Cropped around one cell; 250×250; bone marrow aspirate smear — 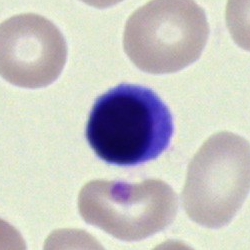Morphology consistent with a lymphocyte.